Bone marrow smear · May-Grünwald-Giemsa stain — 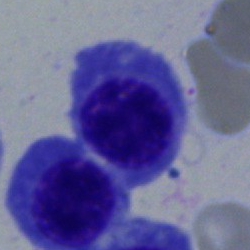

A normoblast.